Bone marrow smear · May-Grünwald-Giemsa stain · brightfield microscopy, 40× oil immersion.
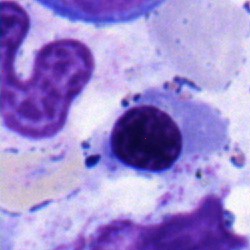
Cell — neutrophil (band).